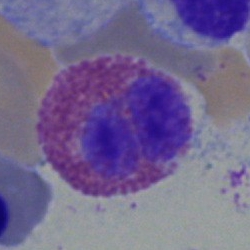
Bone marrow aspirate smear, cell at the center — eosinophilic granulocyte.